Bone marrow aspirate smear:
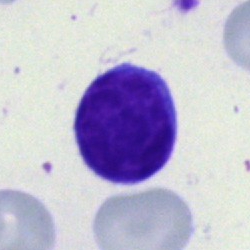

Showing a lymphocyte.